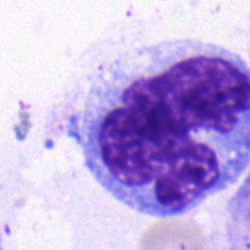

Q: What is the morphological classification of this cell?
A: Monocyte.